Bone marrow aspirate smear.
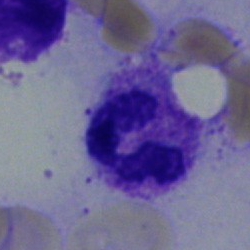{"cell_type": "segmented neutrophil", "lineage": "myeloid"}